250 by 250 pixels; bone marrow smear
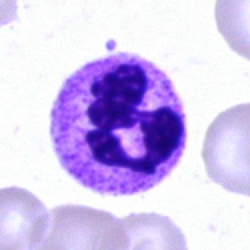

The cell is neutrophil (segmented).